Bone marrow smear
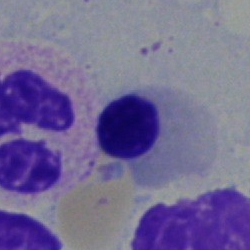
Impression — nucleated red blood cell.